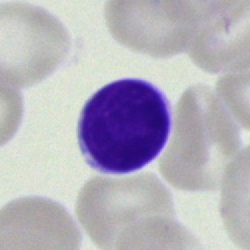Classification = lymphocyte.